Brightfield, 40× oil-immersion objective. Cell of interest centered in the field. Bone marrow smear.
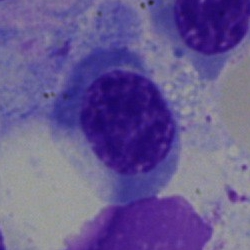

The classification is nucleated red cell.